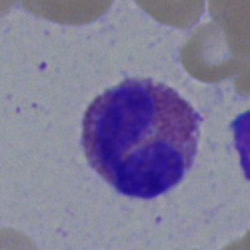

Cell type — eosinophil.